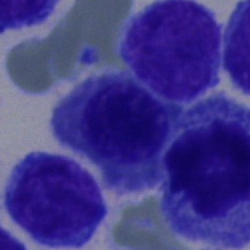
Q: Identify the cell.
A: It is an erythroblast.